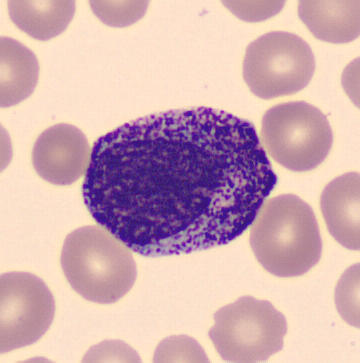

Cell at the center identified as a promyelocyte.